Bone marrow smear:
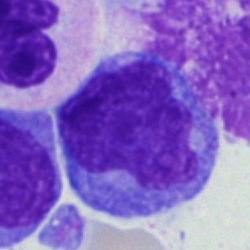A monocyte.